Bone marrow aspirate smear; May-Grünwald-Giemsa stain
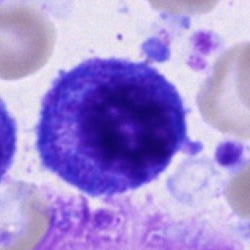 Morphology — promyelocyte.